Bone marrow smear: 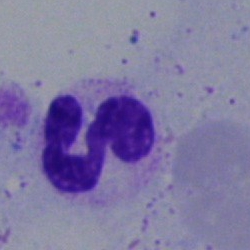

The cell shown is a segmented neutrophil.